MGG-stained; bone marrow aspirate smear.
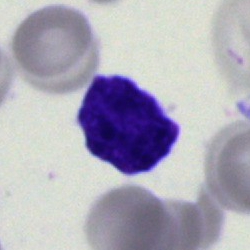Classification — blast.